Bone marrow aspirate smear:
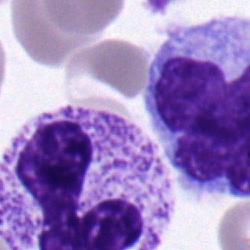 Morphological class — monocyte.